40× oil immersion. Field centered on one cell. Bone marrow aspirate smear.
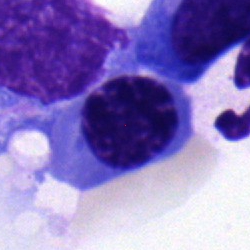This is a nucleated red cell.